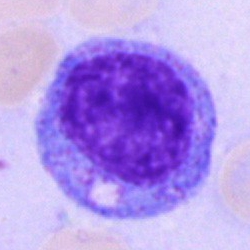Q: What type of cell is this?
A: This is a progranulocyte.